Field centered on one cell; bone marrow smear: 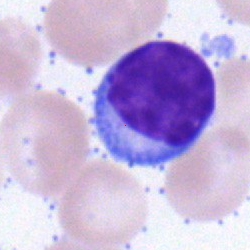
The cell shown is a lymphocyte.